Bone marrow smear: 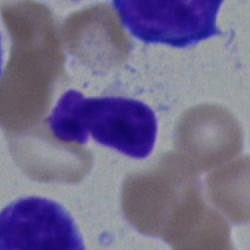
Cell type: lymphocyte.